Bone marrow smear:
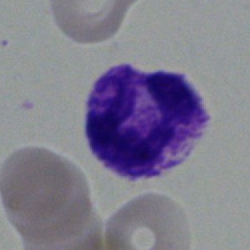A segmented neutrophil.